Bone marrow aspirate smear — 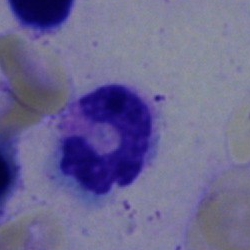 The cell type is neutrophil (segmented).